Bone marrow aspirate smear:
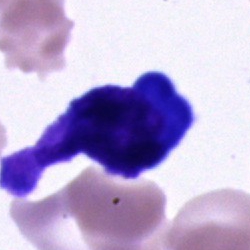 Cell type = unidentifiable cell.